Bone marrow smear — 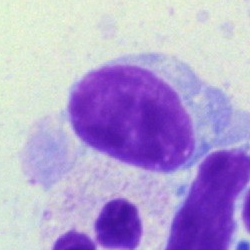Morphological class — lymphocyte.